250×250 · bone marrow smear: 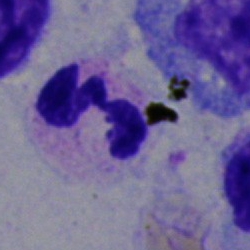 Q: What cell is this?
A: It is a neutrophil (segmented).